Bone marrow smear
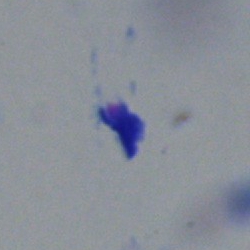 {"cell_type": "artefact"}